Bone marrow aspirate smear
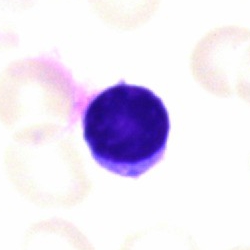

A lymphocyte.